Bone marrow smear.
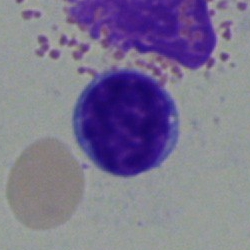The cell type is lymphocyte.